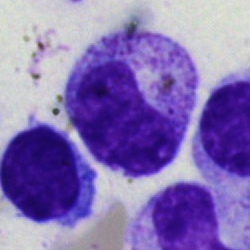

Specimen: bone marrow smear.
Morphological class: metamyelocyte.
Lineage: myeloid.